40× oil immersion; bone marrow aspirate smear; MGG-stained — 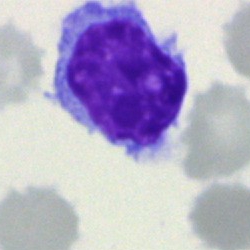 Q: What type of cell is this?
A: It is a lymphocyte.